250 by 250 pixels · bone marrow aspirate smear · May-Grünwald-Giemsa stain.
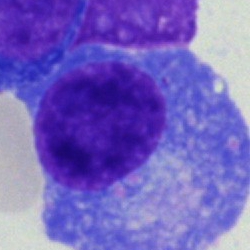 Plasma cell.